250 by 250 pixels. Bone marrow smear. 40× oil immersion.
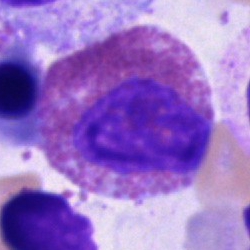

Cell type — eosinophilic granulocyte.